Bone marrow aspirate smear:
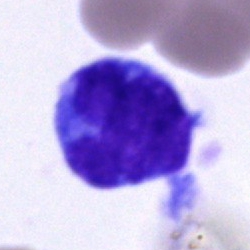 Morphological class = blast cell.